40× objective, oil immersion · bone marrow smear — 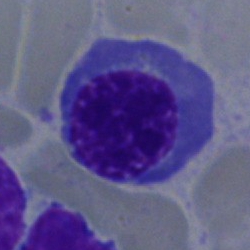
Morphological class = nucleated red cell.